Cropped around one cell. Bone marrow smear:
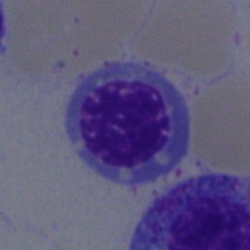Morphological class = nucleated red blood cell.